Bone marrow smear:
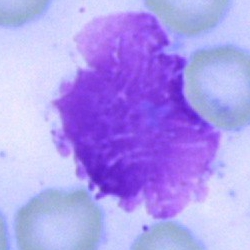

This is an artifact.